MGG-stained; peripheral blood smear; single-cell crop.
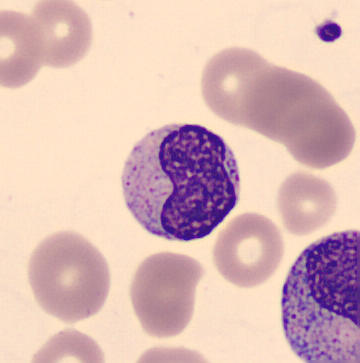 Specimen: peripheral blood smear.
Cell type: metamyelocyte.
Lineage: myeloid.